Bone marrow smear: 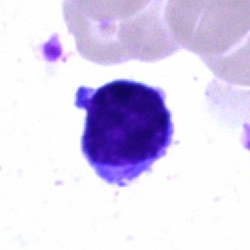

A lymphocyte.